Bone marrow aspirate smear: 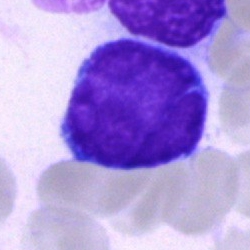 Showing a blast.